Bone marrow aspirate smear:
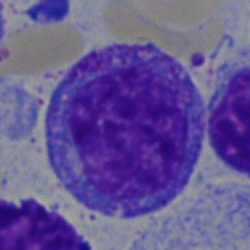 The classification is promyelocyte.